Bone marrow aspirate smear
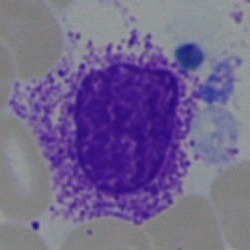 Cell type — lymphocyte.